Bone marrow smear; 40× oil immersion — 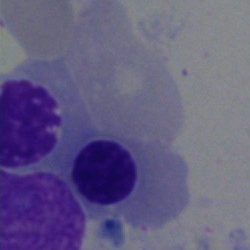Morphology consistent with a normoblast.